Bone marrow aspirate smear.
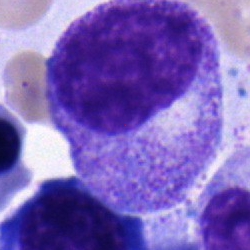Q: What is the morphological classification of this cell?
A: A myelocyte.